Bone marrow aspirate smear · cropped around one cell.
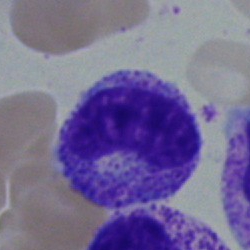Q: Identify the cell.
A: A metamyelocyte.